250 by 250 pixels; brightfield, 40× oil-immersion objective; bone marrow aspirate smear: 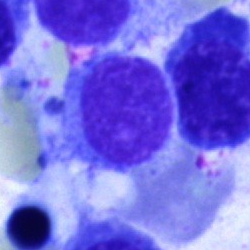
Cell = lymphocyte.